Bone marrow smear — 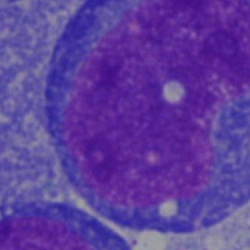The cell shown is a blast.